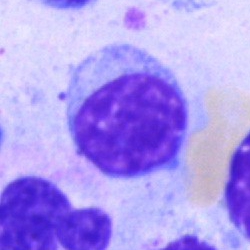A lymphocyte.